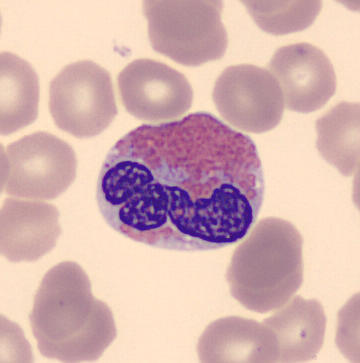 Q: Identify the cell.
A: It is an eosinophilic granulocyte.